Bone marrow smear:
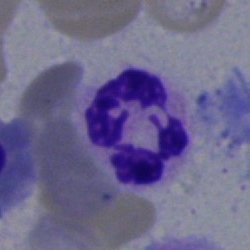The cell shown is a neutrophil (segmented).